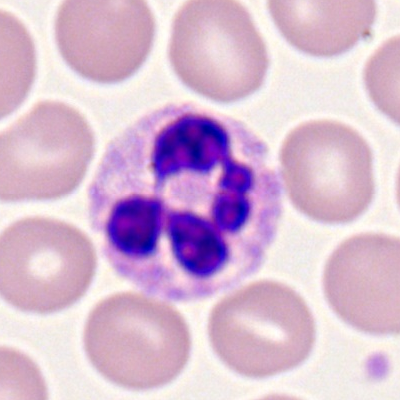 Segmented neutrophil.